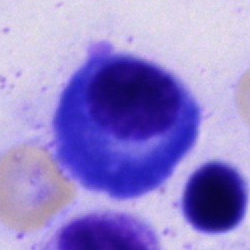Specimen: bone marrow aspirate smear.
Morphological class: plasmacyte.
Lineage: lymphoid.